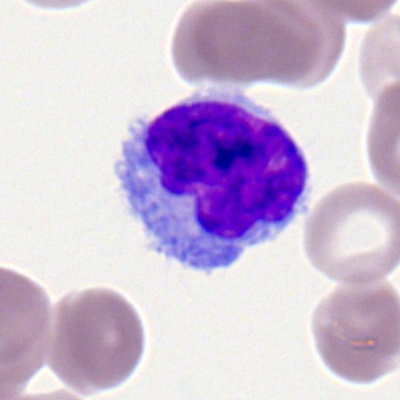
Cell type = typical lymphocyte.